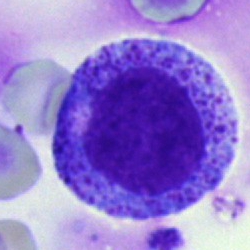 Impression — progranulocyte.